Bone marrow smear — 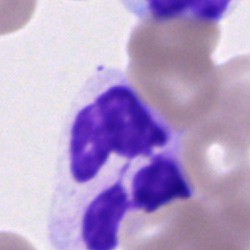
Q: Which cell type is shown here?
A: Neutrophil (segmented).